MGG-stained. Bone marrow smear — 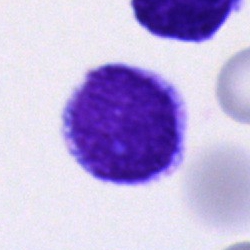 Cell: blast cell.